May-Grünwald-Giemsa/Pappenheim stain. Bone marrow aspirate smear — 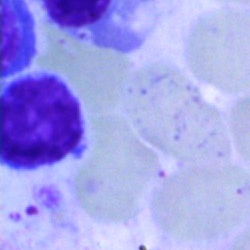

An artifact.